Bone marrow smear.
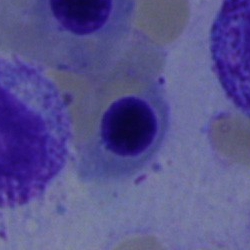 Q: Which cell type is shown here?
A: A normoblast.